40× objective, oil immersion. Bone marrow aspirate smear — 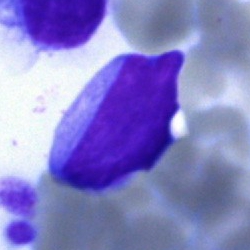
Q: Identify the cell.
A: A lymphocyte.